Bone marrow smear; Pappenheim-stained; 40× objective, oil immersion.
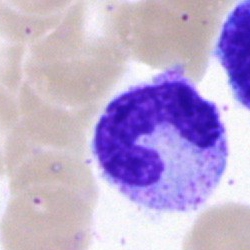

Morphology consistent with a segmented neutrophil.